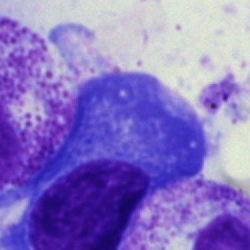Bone marrow aspirate smear, cell at the center — plasma cell.